40× objective, oil immersion · May-Grünwald-Giemsa/Pappenheim stain · bone marrow aspirate smear:
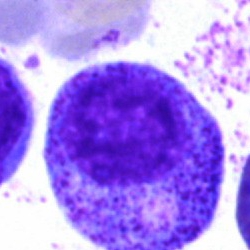

A progranulocyte.